Peripheral blood smear. Image size 400×400. Cell of interest centered in the field
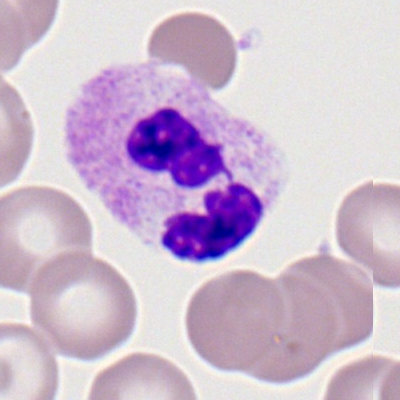Q: Identify the cell.
A: It is a neutrophil (segmented).